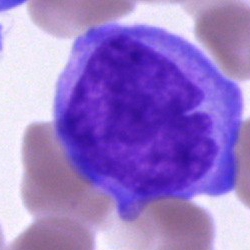

This is a blast cell.